Bone marrow smear. Image size 250×250. Single-cell crop:
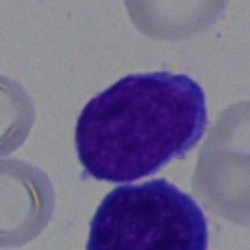 Specimen: bone marrow smear.
Morphological class: blast.